Bone marrow aspirate smear: 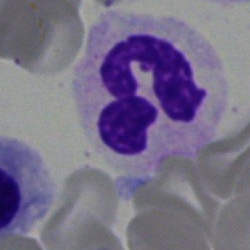Specimen: bone marrow smear.
Classification: neutrophil (segmented).